Bone marrow smear
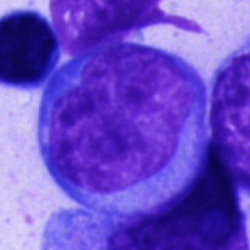{"cell_type": "blast"}